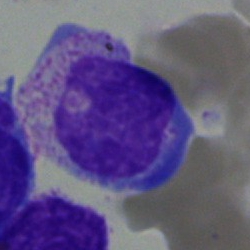Morphology consistent with a promyelocyte.